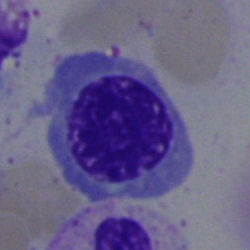
Bone marrow smear showing an erythroblast.